Image size 250×250 · bone marrow aspirate smear: 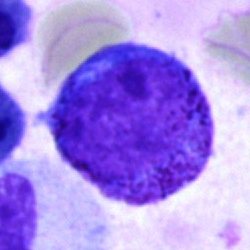Specimen: bone marrow smear.
Cell type: promyelocyte.